Bone marrow smear — 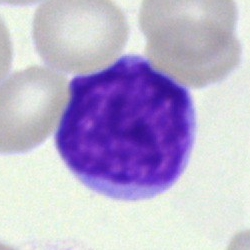Impression — blast cell.